May-Grünwald-Giemsa/Pappenheim stain · 250×250 · bone marrow aspirate smear:
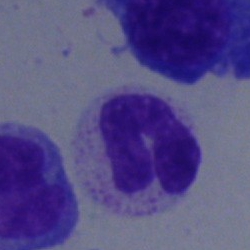 Morphology consistent with a neutrophil (segmented).